May-Grünwald-Giemsa/Pappenheim stain · bone marrow aspirate smear · brightfield microscopy, 40× oil immersion: 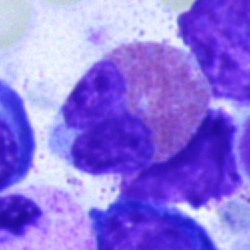
Q: What is the morphological classification of this cell?
A: This is an eosinophil.